Bone marrow smear — 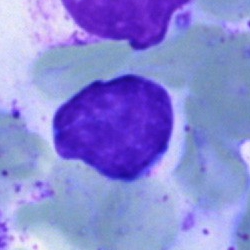
Showing an artifact.